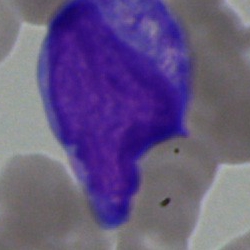 Morphology consistent with a blast.